Bone marrow smear
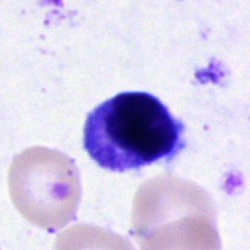 Q: What is the morphological classification of this cell?
A: It is a nucleated red blood cell.